Peripheral blood film · 400×400.
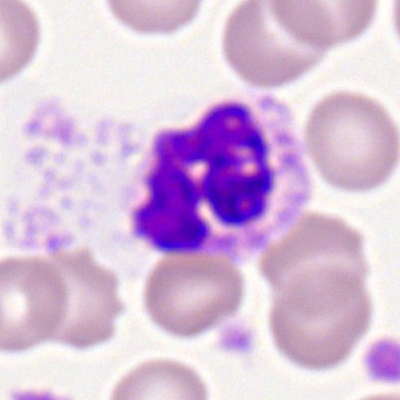

Specimen: peripheral blood film.
Cell: segmented neutrophil.